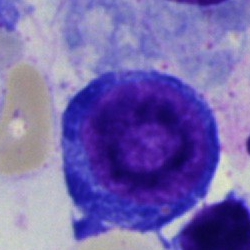
Cell type = normoblast.